Bone marrow aspirate smear:
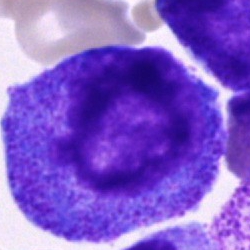

Specimen: bone marrow smear.
Classification: promyelocyte.
Lineage: myeloid.